Brightfield microscopy, 40× oil immersion · bone marrow smear
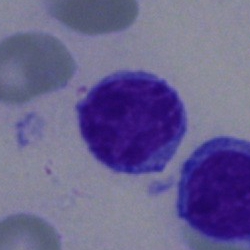The cell shown is a lymphocyte.